Field centered on one cell · 40× oil immersion · bone marrow aspirate smear.
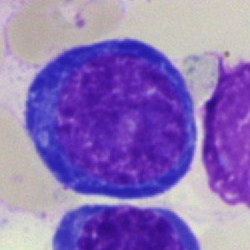 Cell = pronormoblast.